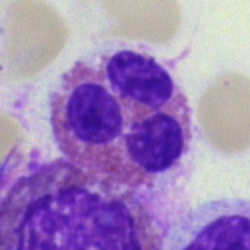
{"cell_type": "eosinophil"}